Peripheral blood film.
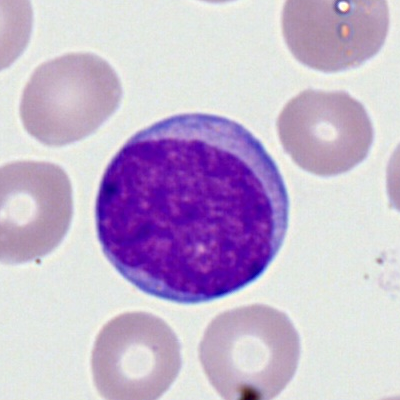 Q: What type of cell is this?
A: This is a myeloid blast.